Bone marrow aspirate smear:
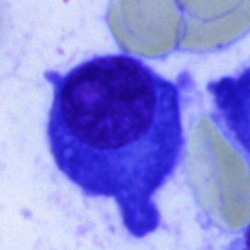
Plasma cell.